Bone marrow smear. Brightfield microscopy, 40× oil immersion. Cell of interest centered in the field:
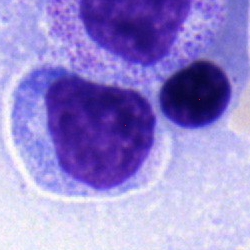 Q: What is shown here?
A: This is a lymphocyte.